Peripheral blood film: 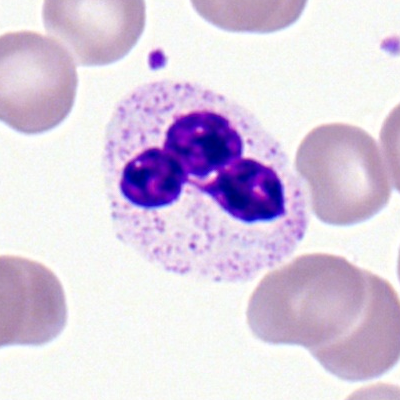
This is a neutrophil (segmented).